Bone marrow aspirate smear. 250 by 250 pixels:
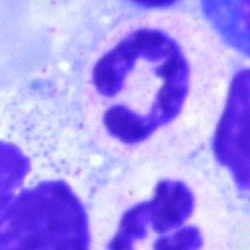 The morphological class is neutrophil (segmented).